Bone marrow aspirate smear
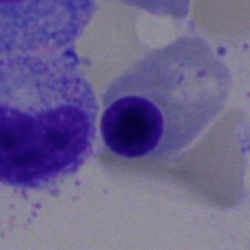

{"cell_type": "erythroblast"}